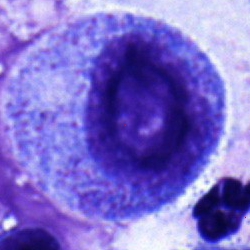

Q: What type of cell is this?
A: A progranulocyte.